40× oil immersion · bone marrow smear
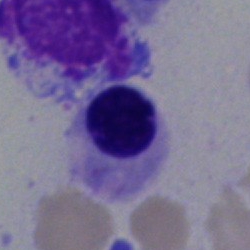 Classification: normoblast.